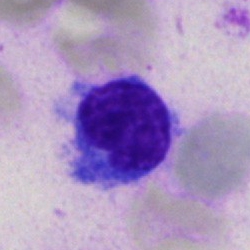Q: What cell is this?
A: This is a lymphocyte.